40× objective, oil immersion; bone marrow smear; image size 250×250:
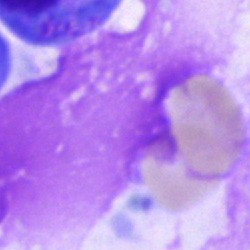Morphology — artifact.